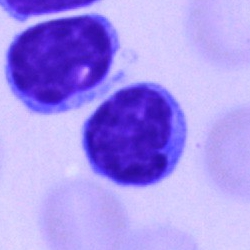

Bone marrow smear showing a lymphocyte.